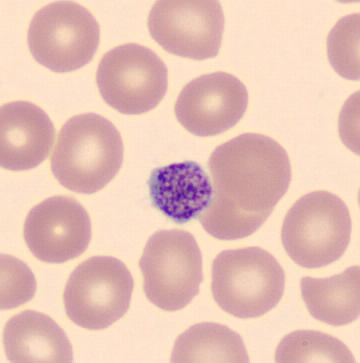360 by 363 pixels · peripheral blood smear. Showing a thrombocyte.